Bone marrow aspirate smear. Cropped around one cell. Image size 250×250
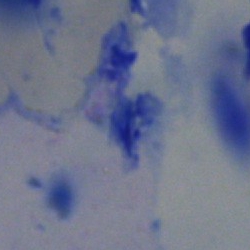 The cell type is artifact.